Bone marrow smear — 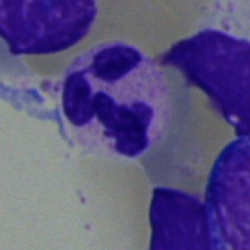 A segmented neutrophil.